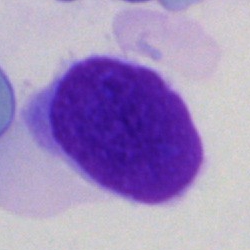Q: What is the morphological classification of this cell?
A: Blast.